Bone marrow aspirate smear
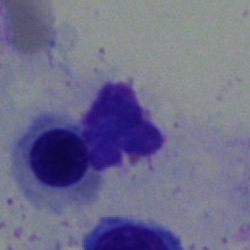

Morphology consistent with an erythroblast.